Peripheral blood film; cell of interest centered in the field — 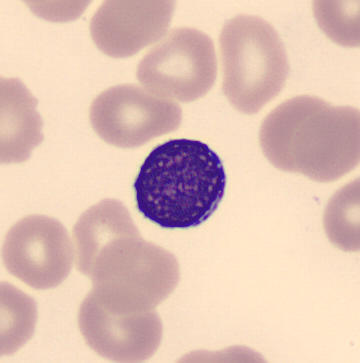

Cell type: lymphocyte.